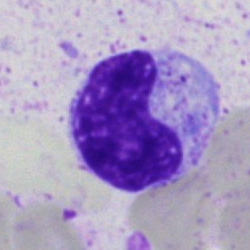

Cell: metamyelocyte.